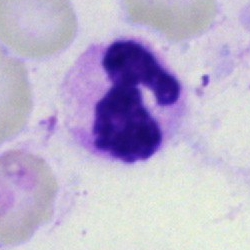
{"cell_type": "neutrophil (segmented)"}